Peripheral blood film.
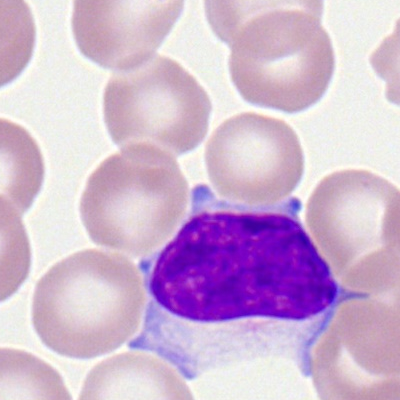
Typical lymphocyte.